Bone marrow smear: 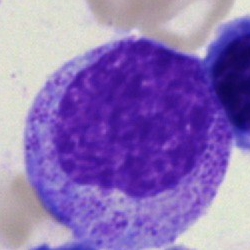 Q: What cell is this?
A: It is a myelocyte.